Bone marrow aspirate smear:
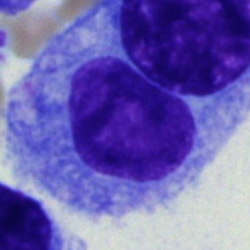 A plasmacyte.